Bone marrow smear:
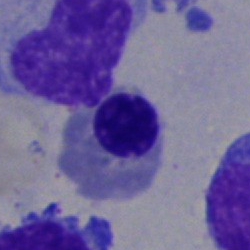
Q: What is the morphological classification of this cell?
A: Nucleated red cell.